Bone marrow aspirate smear. Pappenheim-stained
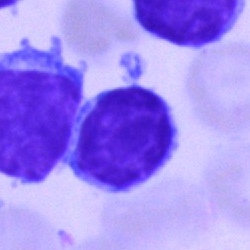 Specimen: bone marrow smear.
Cell type: lymphocyte.
Lineage: lymphoid.